Bone marrow smear; 250×250.
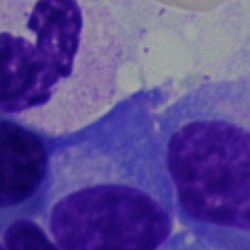Specimen: bone marrow aspirate smear.
Cell type: plasma cell.
Lineage: lymphoid.